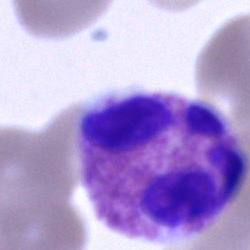Q: What type of cell is this?
A: Eosinophil.